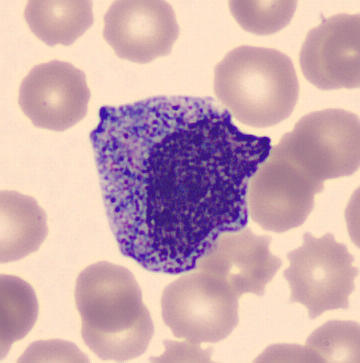

Specimen: peripheral blood film.
Morphological class: promyelocyte.

Image: Field centered on one cell.